250 by 250 pixels. Bone marrow aspirate smear. Brightfield microscopy, 40× oil immersion: 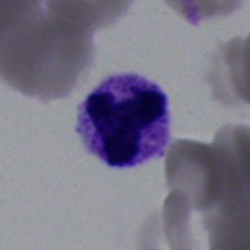 Cell at the center identified as a segmented neutrophil.